Bone marrow aspirate smear. Single-cell crop
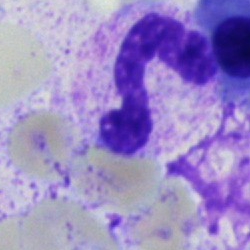Cell type — segmented neutrophil.